250×250 px · bone marrow aspirate smear: 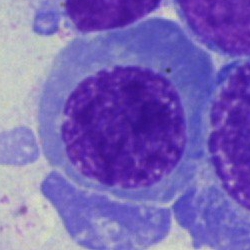Showing a normoblast.